May-Grünwald-Giemsa/Pappenheim stain; bone marrow smear
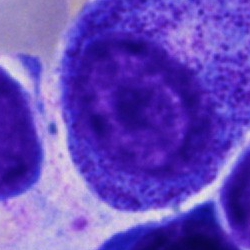
The classification is promyelocyte.